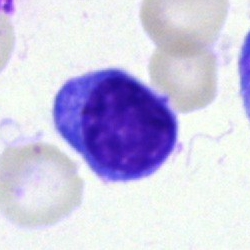 Single-cell crop from a bone marrow smear: nucleated red cell.